May-Grünwald-Giemsa/Pappenheim stain · field centered on one cell · bone marrow aspirate smear: 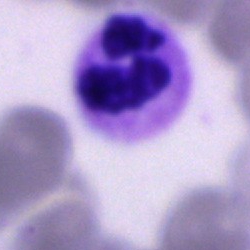
Q: What is shown here?
A: It is a neutrophil (segmented).